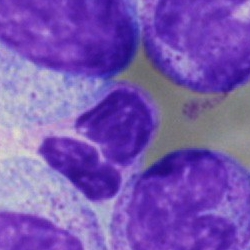 Q: Identify the cell.
A: Segmented neutrophil.